Bone marrow smear; MGG-stained — 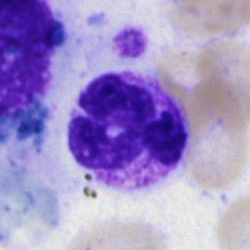The cell type is neutrophil (segmented).